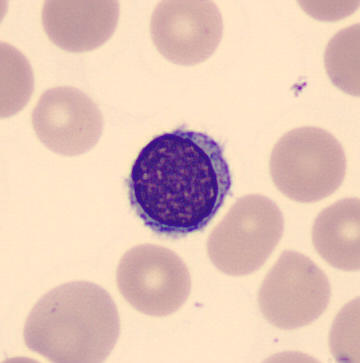Preparation: Peripheral blood film · CellaVision DM96 digital cell image.

Showing a lymphocyte.